Bone marrow smear: 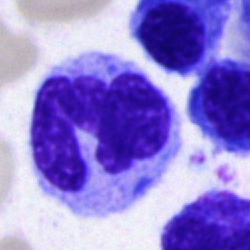
Showing a monocyte.